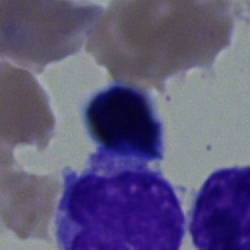Cell: lymphocyte.